Bone marrow aspirate smear: 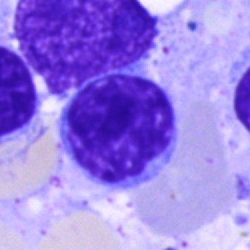{"cell_type": "lymphocyte", "lineage": "lymphoid"}